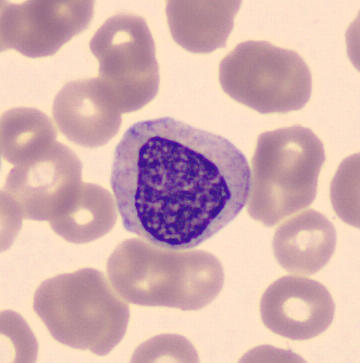 Peripheral blood film.

Morphology consistent with a myelocyte.